Bone marrow aspirate smear
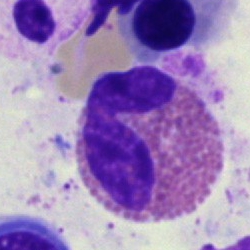

Q: What type of cell is this?
A: This is an eosinophil.